250×250 px; bone marrow smear; brightfield, 40× oil-immersion objective — 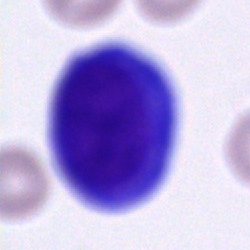 Showing an unidentifiable cell.